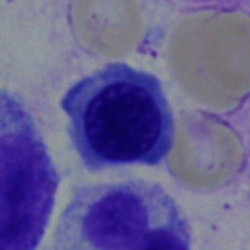
Specimen: bone marrow aspirate smear.
Cell type: erythroblast.
Lineage: erythroid.